Bone marrow smear: 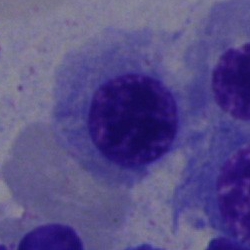

{"cell_type": "nucleated red blood cell", "lineage": "erythroid"}